Cropped around one cell. Bone marrow aspirate smear:
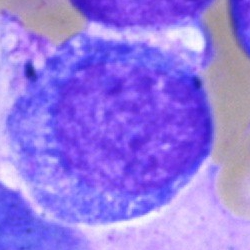Q: What is the morphological classification of this cell?
A: Progranulocyte.